Peripheral blood smear; field centered on one cell; 100× oil immersion, 14.14 px/µm
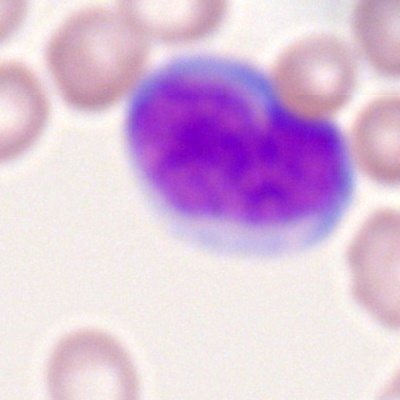
Q: Which cell type is shown here?
A: A myeloid blast.